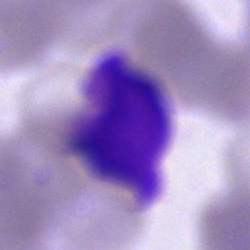

Classification = artifact.